Brightfield microscopy, 40× oil immersion · bone marrow aspirate smear — 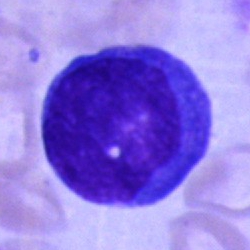

Showing a blast cell.